Bone marrow aspirate smear
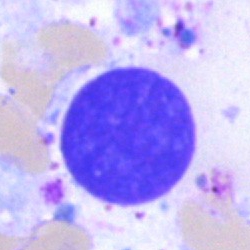Q: What is shown here?
A: This is an artifact.